Bone marrow aspirate smear · brightfield microscopy, 40× oil immersion: 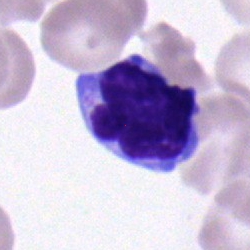

Cell at the center identified as a lymphocyte.